Bone marrow aspirate smear.
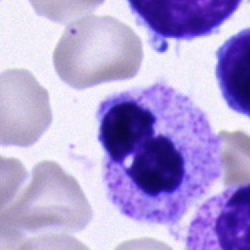Morphological class — neutrophil (segmented).